Field centered on one cell; bone marrow aspirate smear: 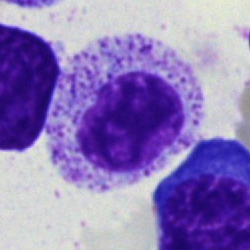

Cell type = myelocyte.